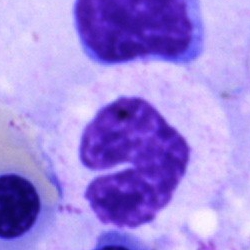 Specimen: bone marrow smear.
Morphological class: unidentifiable cell.